Bone marrow aspirate smear · image size 250×250: 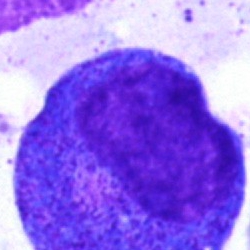
Impression → promyelocyte.